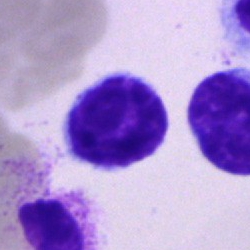The cell shown is a lymphocyte.